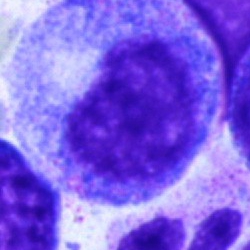A progranulocyte on a bone marrow smear.